Brightfield, 40× oil-immersion objective · bone marrow aspirate smear
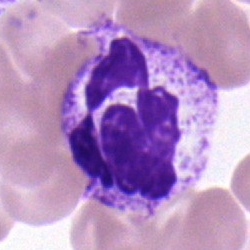{"cell_type": "neutrophil (segmented)", "lineage": "myeloid"}